Single-cell crop. Bone marrow smear: 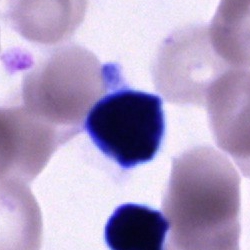Impression — unidentifiable cell.